MGG-stained; bone marrow smear
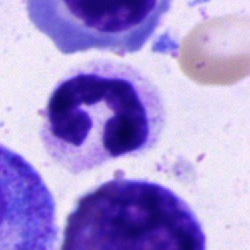
Morphology → segmented neutrophil.